Bone marrow smear · image size 250×250 — 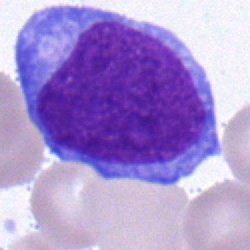 This is a blast cell.